Bone marrow smear.
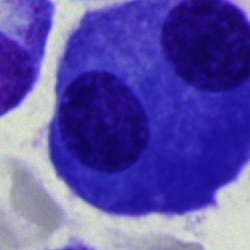 Cell — plasma cell.